Bone marrow smear: 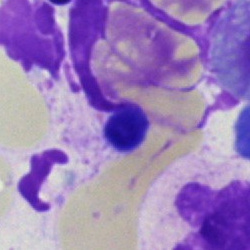

{"cell_type": "artefact"}